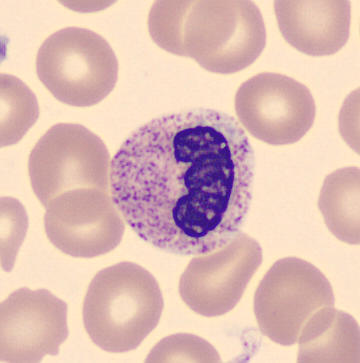Peripheral blood film.
Cell type — band neutrophil.